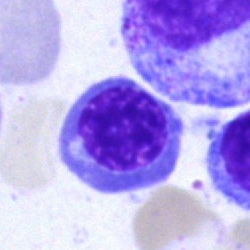

Classification: nucleated red cell.